Bone marrow aspirate smear — 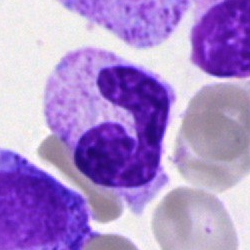Cell at the center identified as a neutrophil (segmented).